Bone marrow smear — 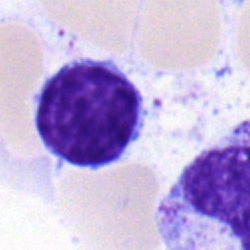
Q: What type of cell is this?
A: It is a lymphocyte.